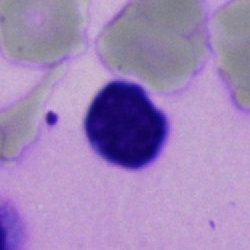 {"cell_type": "lymphocyte"}